Bone marrow aspirate smear · brightfield microscopy, 40× oil immersion — 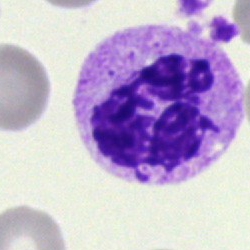Q: What is shown here?
A: A neutrophil (segmented).